Bone marrow smear — 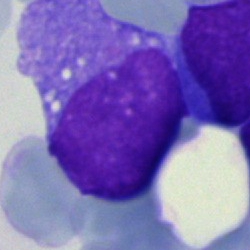

A blast.